Bone marrow aspirate smear: 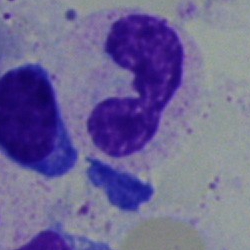Classification = band-form neutrophil.